May-Grünwald-Giemsa stain. Bone marrow aspirate smear.
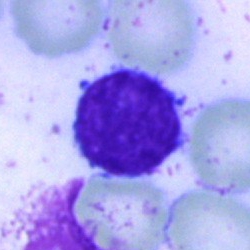
The cell is lymphocyte.